Cropped around one cell · bone marrow aspirate smear: 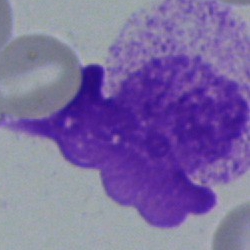Cell type — artifact.